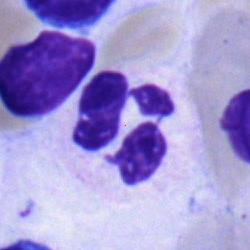Cell = neutrophil (segmented).